250 by 250 pixels · bone marrow aspirate smear · brightfield, 40× oil-immersion objective.
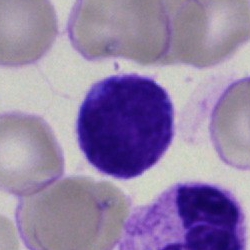Cell = lymphocyte.